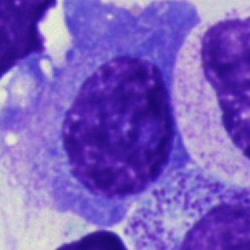Morphological class = plasma cell.